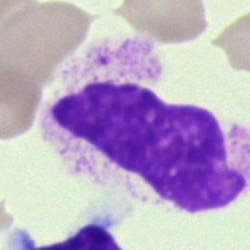 Q: What is shown here?
A: An artefact.